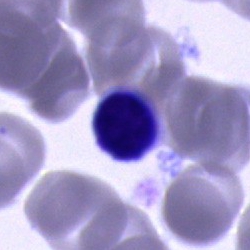

Specimen: bone marrow smear.
Classification: lymphocyte.